Bone marrow aspirate smear; single-cell crop.
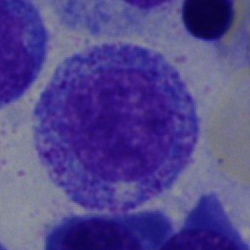 {"cell_type": "progranulocyte"}